Bone marrow aspirate smear — 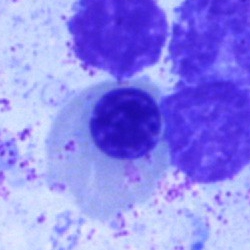Cell type: nucleated red cell.